Bone marrow smear.
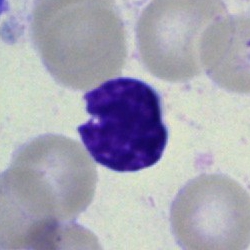

Q: What is shown here?
A: This is an artefact.